Bone marrow aspirate smear; Pappenheim-stained.
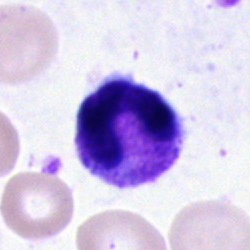Morphology — neutrophil (band).